Bone marrow smear · 250×250
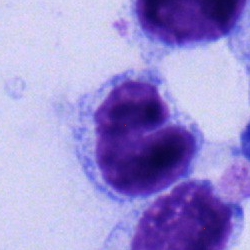Lymphocyte.